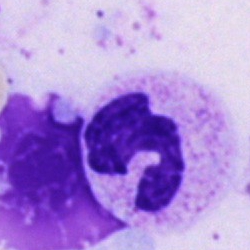 Morphological class: segmented neutrophil.